Brightfield, 100× oil-immersion objective; peripheral blood smear.
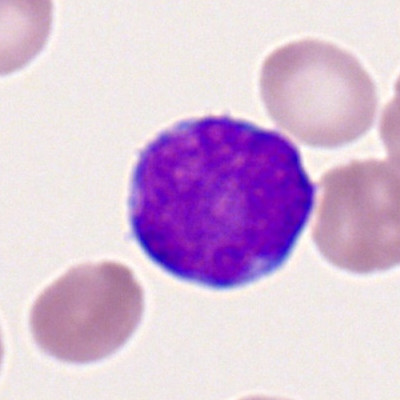 Specimen: peripheral blood film.
Classification: myeloblast.